250 by 250 pixels. Bone marrow aspirate smear
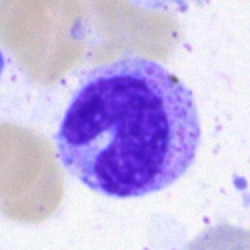

Q: What is shown here?
A: This is a neutrophil (band).